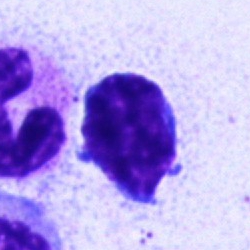
Specimen: bone marrow smear.
Cell: lymphocyte.
Lineage: lymphoid.